Bone marrow aspirate smear.
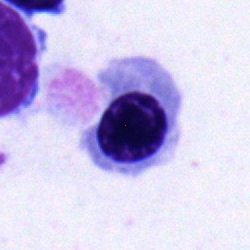
Q: What is the morphological classification of this cell?
A: This is a nucleated red blood cell.